250×250 px. Bone marrow smear. Pappenheim-stained — 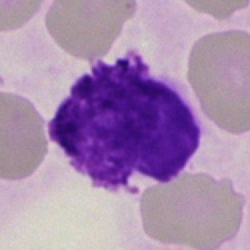

Morphology → artifact.